Bone marrow aspirate smear.
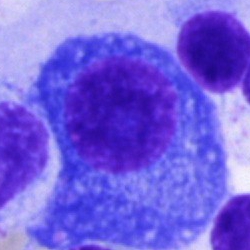Specimen: bone marrow aspirate smear.
Cell type: plasma cell.
Lineage: lymphoid.